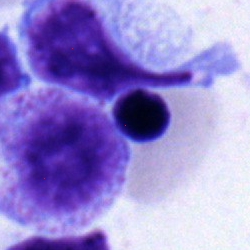
Q: What cell is this?
A: An erythroblast.